Pappenheim-stained. Bone marrow aspirate smear: 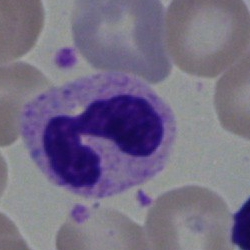

The cell type is polymorphonuclear neutrophil.